Field centered on one cell. Bone marrow smear. 250×250 — 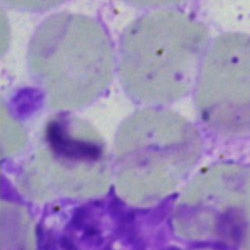Cell — artifact.